250×250 px. Bone marrow aspirate smear — 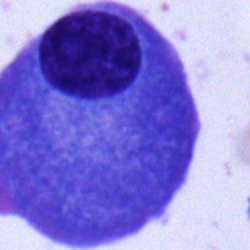

Cell = plasmacyte.